250 by 250 pixels; bone marrow aspirate smear; Pappenheim-stained: 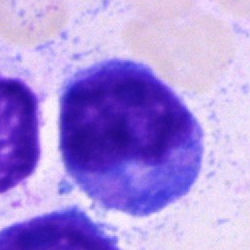

Cell at the center identified as a blast.